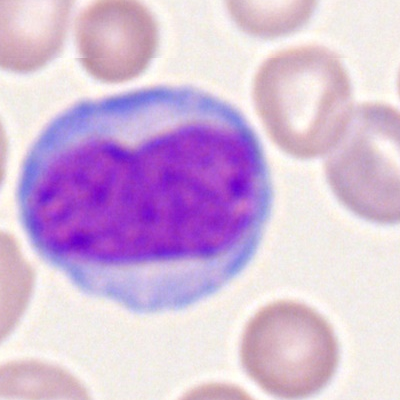Q: Identify the cell.
A: Monocyte.